Field centered on one cell; bone marrow smear.
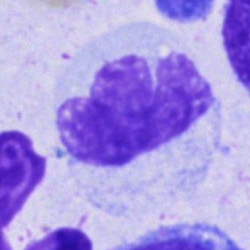Q: What is shown here?
A: A monocyte.